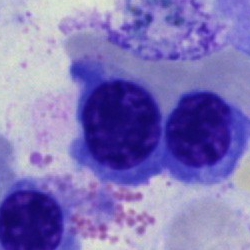

Specimen: bone marrow smear.
Classification: nucleated red blood cell.
Lineage: erythroid.